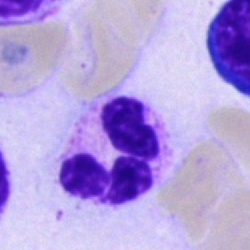
Classification = neutrophil (segmented).